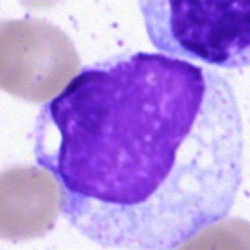 Q: What is shown here?
A: An artefact.